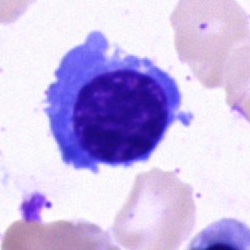Classification = erythroblast.